Bone marrow aspirate smear — 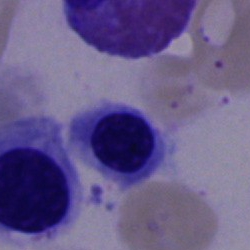 Showing a normoblast.